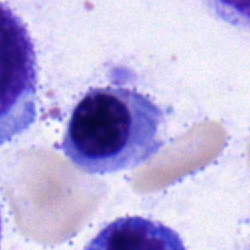 A normoblast.